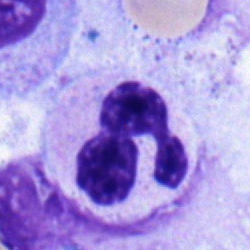
Cell — segmented neutrophil.